Peripheral blood smear.
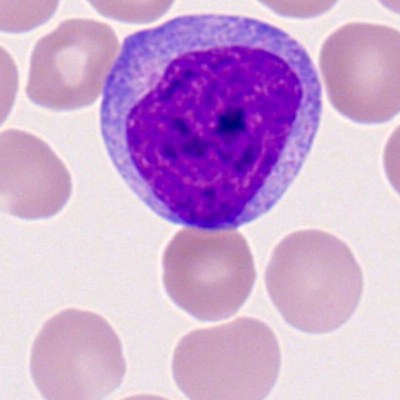

Cell at the center identified as a myeloblast.